Bone marrow smear — 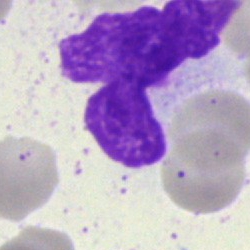

Cell — artifact.